MGG-stained · bone marrow smear — 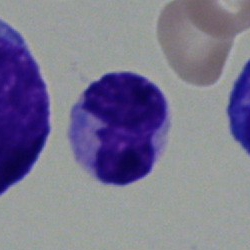

A polymorphonuclear neutrophil.